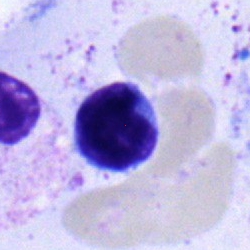
Morphological class = lymphocyte.